Bone marrow smear:
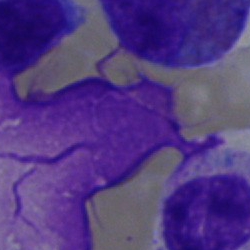
Artifact.